Bone marrow smear
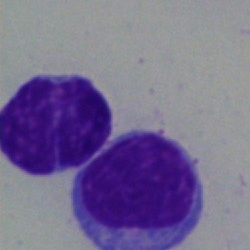 The cell is lymphocyte.